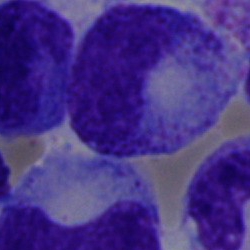

Morphology → progranulocyte.